Brightfield, 40× oil-immersion objective; bone marrow aspirate smear — 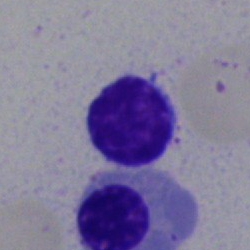

Q: What type of cell is this?
A: This is a lymphocyte.